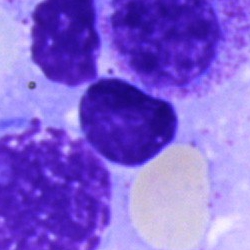
Cell type = unidentifiable cell.